Bone marrow aspirate smear — 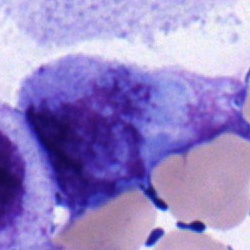
Showing a blast.